Bone marrow aspirate smear
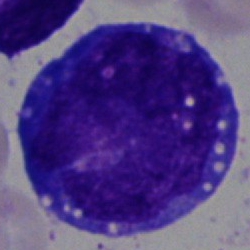
The cell is blast cell.